250×250 · single-cell crop · bone marrow aspirate smear.
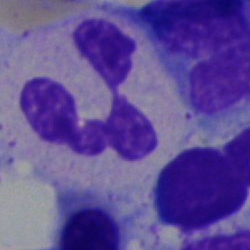

Q: Which cell type is shown here?
A: This is a neutrophil (segmented).